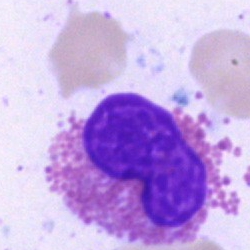Impression → eosinophilic granulocyte.